Peripheral blood film · 360 by 363 pixels
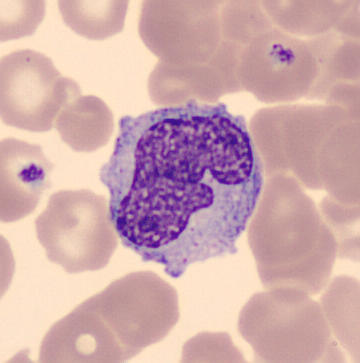Specimen: peripheral blood smear.
Classification: monocyte.